Bone marrow smear. Pappenheim-stained
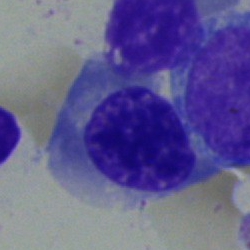The morphological class is normoblast.